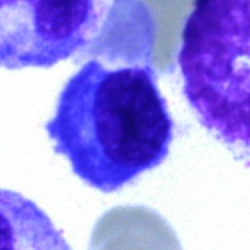Bone marrow smear showing a normoblast.